Bone marrow aspirate smear — 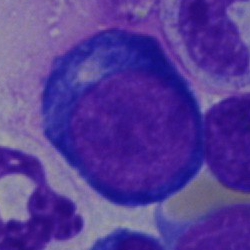

Morphological class: pronormoblast.